Peripheral blood smear: 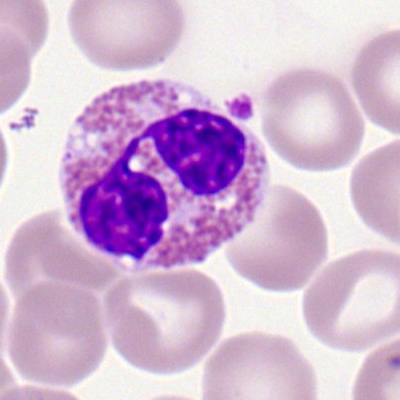Morphology — eosinophil.